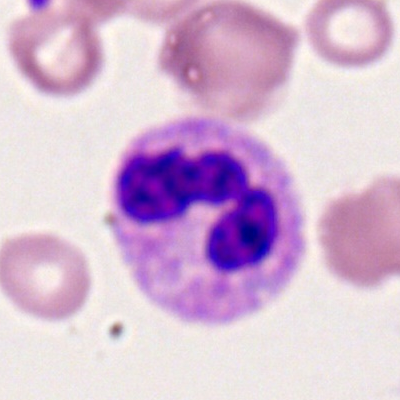

Morphology → segmented neutrophil.